Bone marrow aspirate smear.
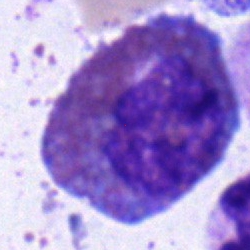

Cell at the center identified as an eosinophilic granulocyte.